Bone marrow smear:
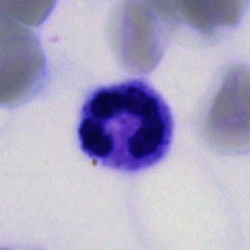Morphology → neutrophil (segmented).